Bone marrow smear. 250×250 px.
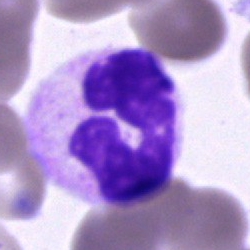 Morphology consistent with a band neutrophil.